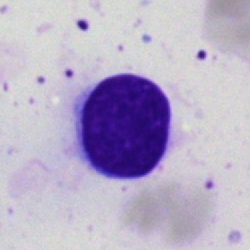

Single-cell crop from a bone marrow smear: lymphocyte.